Peripheral blood film:
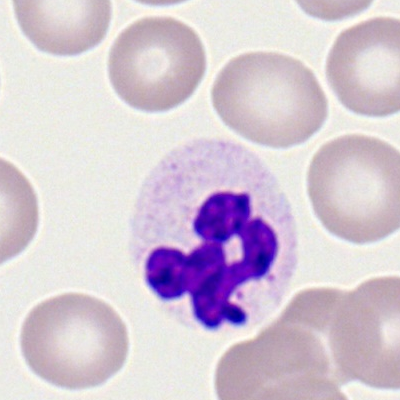 Showing a segmented neutrophil.